Peripheral blood film; 400×400.
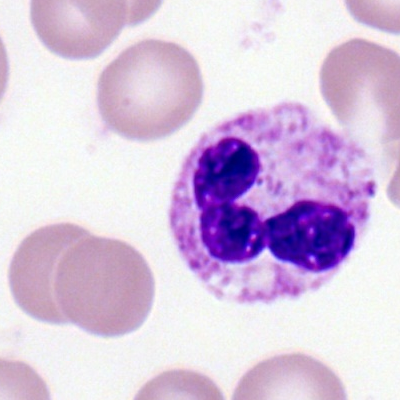Q: What is the morphological classification of this cell?
A: Neutrophil (segmented).